Bone marrow smear · cell of interest centered in the field · MGG-stained:
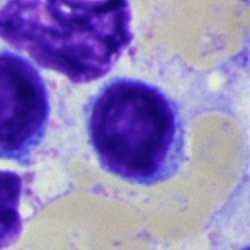 Q: Which cell type is shown here?
A: It is a lymphocyte.